250×250. Bone marrow smear
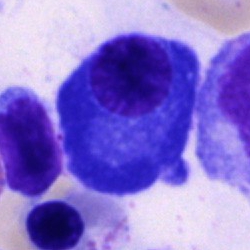

Cell at the center identified as a plasmacyte.